Bone marrow aspirate smear. Pappenheim-stained
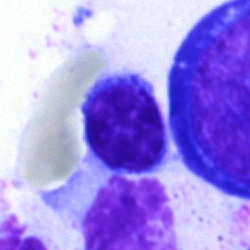

Cell = lymphocyte.